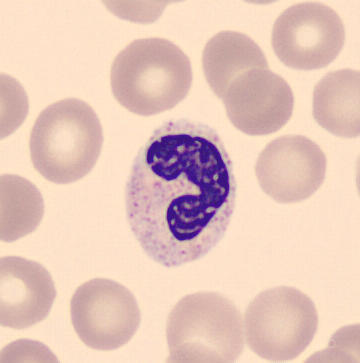Peripheral blood film. Cell at the center identified as a band neutrophil.